Bone marrow smear:
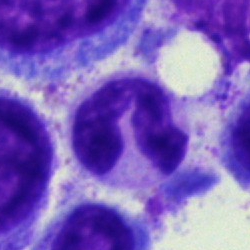Morphology — neutrophil (segmented).